MGG-stained; bone marrow smear:
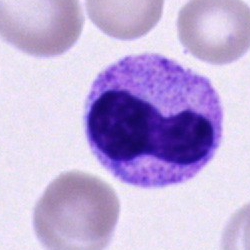

Showing a neutrophil (band).